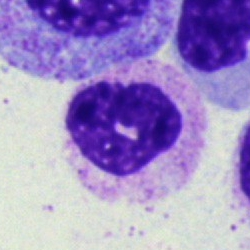 Morphological class: band neutrophil.